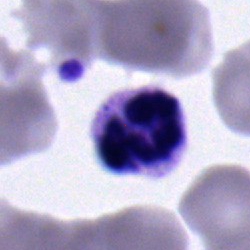Cell at the center identified as a polymorphonuclear neutrophil.